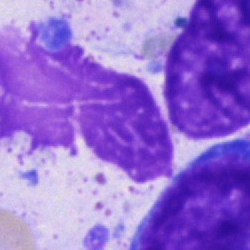Impression → artefact.